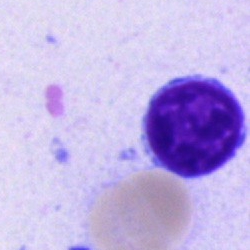Cell = lymphocyte.